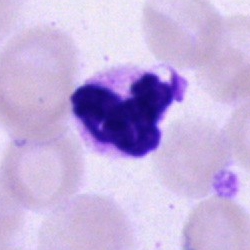Classification — segmented neutrophil.